Bone marrow aspirate smear — 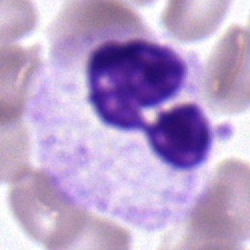
Classification = segmented neutrophil.